Bone marrow smear. Brightfield microscopy, 40× oil immersion: 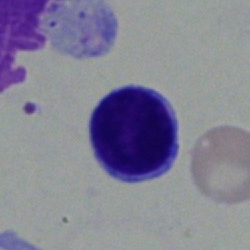Q: Identify the cell.
A: This is a lymphocyte.